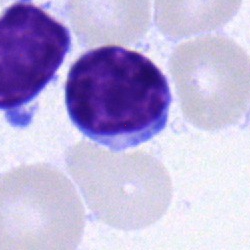Cell: lymphocyte.